Bone marrow aspirate smear: 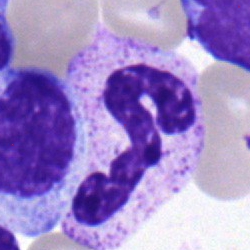{"cell_type": "neutrophil (segmented)", "lineage": "myeloid"}